Pappenheim-stained · 40× objective, oil immersion · bone marrow smear.
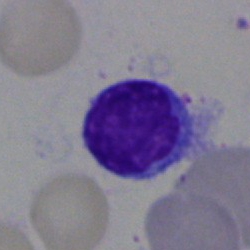
Classification = lymphocyte.